MGG-stained · 40× objective, oil immersion · bone marrow smear: 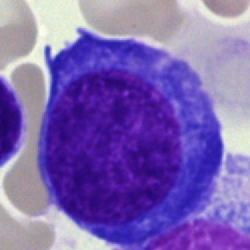

A proerythroblast.